Bone marrow smear
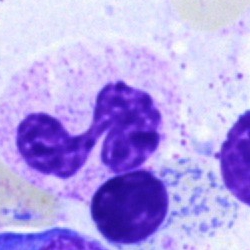

Showing a segmented neutrophil.